Bone marrow aspirate smear. Cropped around one cell
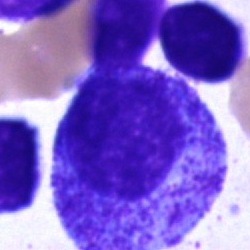Q: What type of cell is this?
A: A progranulocyte.